Bone marrow smear.
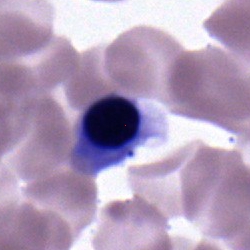

Impression → normoblast.